Bone marrow smear.
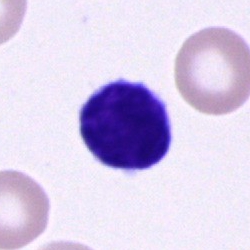 Morphological class = lymphocyte.